Bone marrow aspirate smear
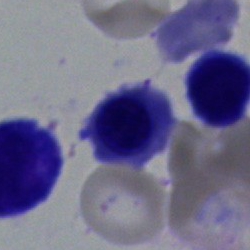

Morphological class: nucleated red cell.